Bone marrow aspirate smear: 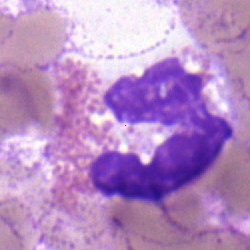The cell shown is a polymorphonuclear neutrophil.